Field centered on one cell · bone marrow aspirate smear: 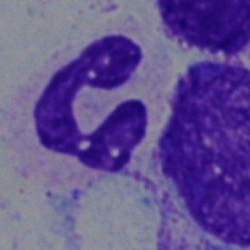 Specimen: bone marrow smear.
Morphological class: polymorphonuclear neutrophil.
Lineage: myeloid.